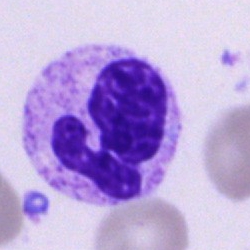

Impression → polymorphonuclear neutrophil.